Bone marrow smear
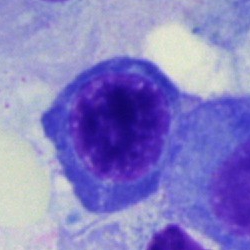

Specimen: bone marrow aspirate smear.
Cell type: erythroblast.